Bone marrow smear · single-cell crop.
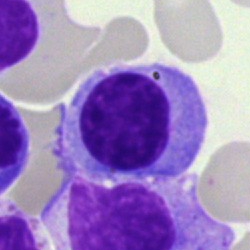

Nucleated red cell.